Bone marrow smear · 250 by 250 pixels
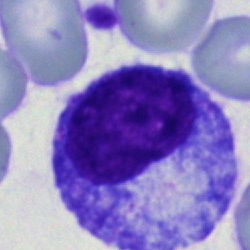The classification is promyelocyte.